Bone marrow smear
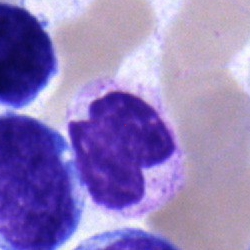

The cell shown is a polymorphonuclear neutrophil.